Peripheral blood film: 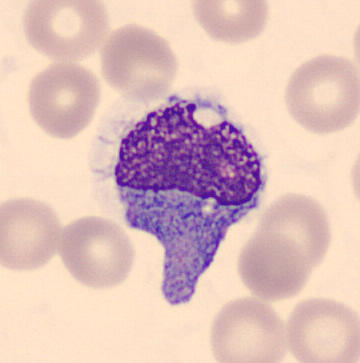This is a monocyte.